Bone marrow aspirate smear
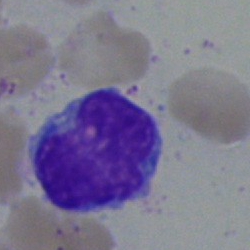
Showing a band neutrophil.